Bone marrow aspirate smear:
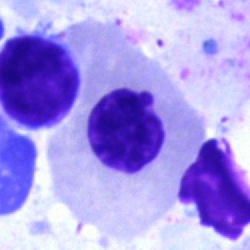 Q: What is the morphological classification of this cell?
A: It is a normoblast.